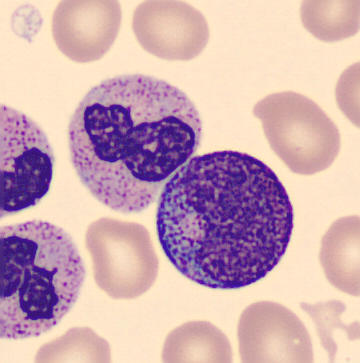 Promyelocyte.